Bone marrow smear — 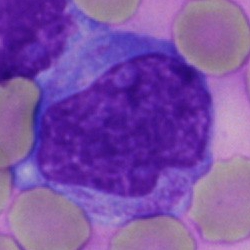

A lymphocyte.